250×250; bone marrow aspirate smear; brightfield microscopy, 40× oil immersion — 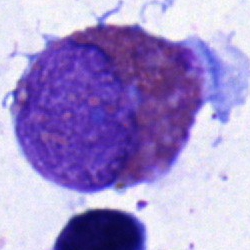

The classification is eosinophilic granulocyte.